Bone marrow smear; 250×250; 40× objective, oil immersion.
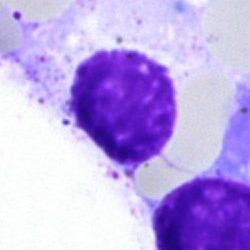
Morphology — artifact.